Bone marrow smear. Cropped around one cell — 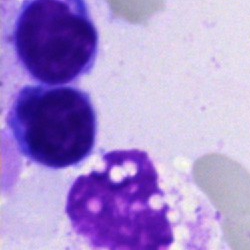
Classification: lymphocyte.